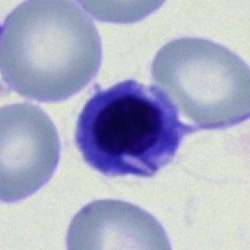{"cell_type": "nucleated red cell", "lineage": "erythroid"}